Peripheral blood smear:
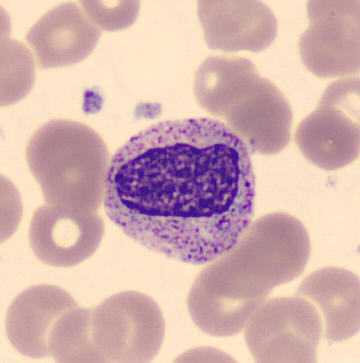

Morphological class = metamyelocyte.